Bone marrow smear:
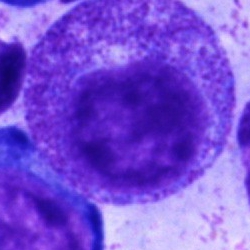Promyelocyte.